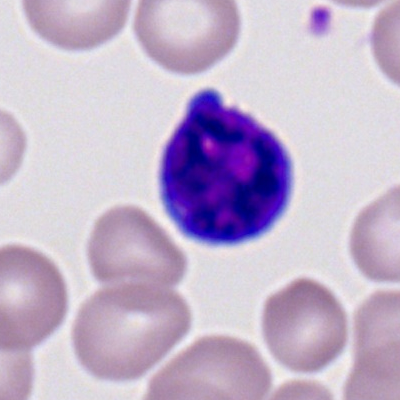

Single-cell crop from a peripheral blood smear: typical lymphocyte.